Bone marrow smear:
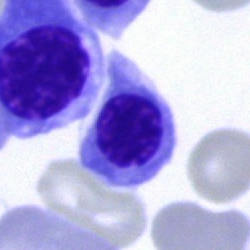 Cell — nucleated red cell.